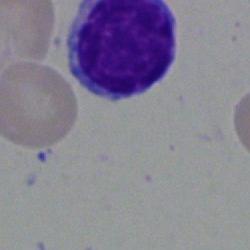 Specimen: bone marrow smear.
Morphological class: lymphocyte.
Lineage: lymphoid.